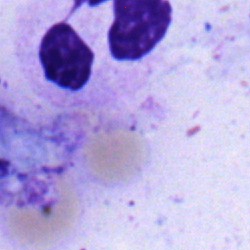A segmented neutrophil.